Bone marrow aspirate smear: 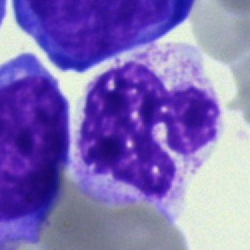The cell shown is a neutrophil (segmented).